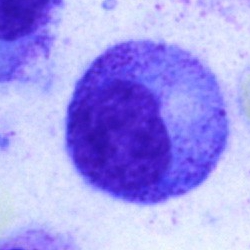 Bone marrow smear showing a progranulocyte.